Bone marrow aspirate smear: 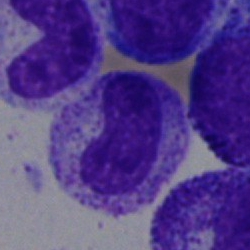 A band-form neutrophil.